Bone marrow aspirate smear.
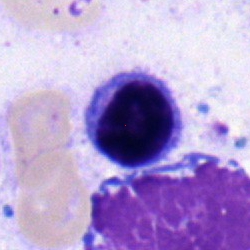 This is a lymphocyte.